Bone marrow aspirate smear; 40× oil immersion; 250 by 250 pixels.
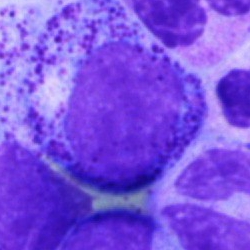
Impression → myelocyte.